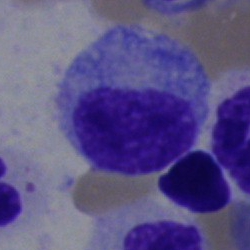
{"cell_type": "promyelocyte", "lineage": "myeloid"}